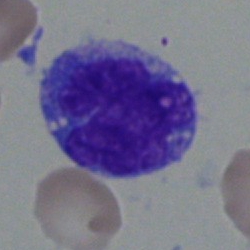 Bone marrow smear showing a monocyte.